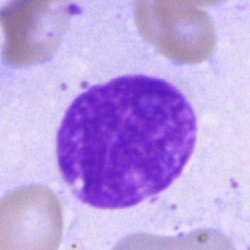Morphology — artifact.